Single-cell crop; peripheral blood film; Romanowsky-type stain: 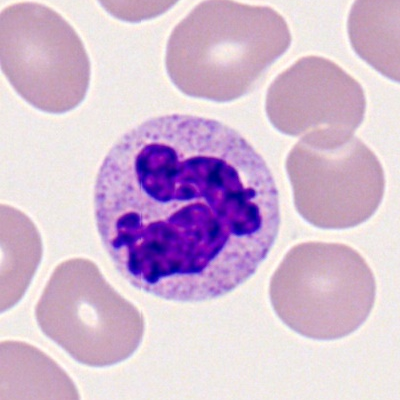

Q: What type of cell is this?
A: It is a segmented neutrophil.